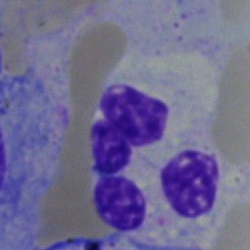

Bone marrow aspirate smear, cell at the center — polymorphonuclear neutrophil.